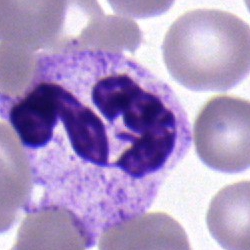
The morphological class is segmented neutrophil.